Bone marrow smear:
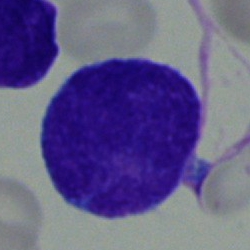
Morphology consistent with a blast.